Bone marrow aspirate smear: 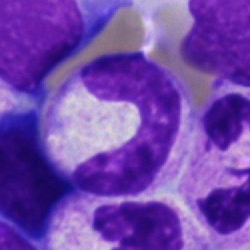

Specimen: bone marrow smear.
Cell type: stab cell.
Lineage: myeloid.